Bone marrow smear — 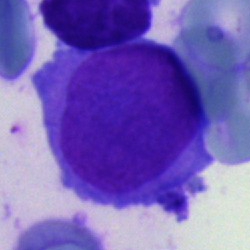

Cell at the center identified as a blast.